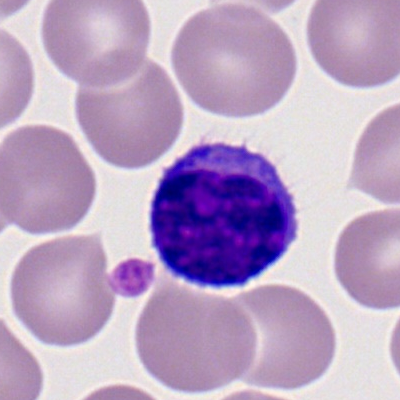
A typical lymphocyte on a peripheral blood smear.